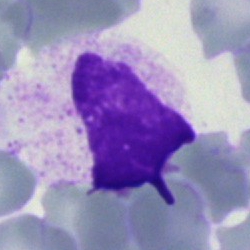The cell shown is an artefact.